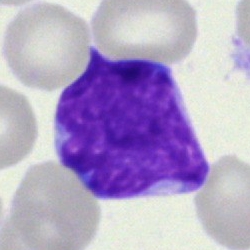
Cell type: blast.